Brightfield microscopy, 40× oil immersion · field centered on one cell · bone marrow smear:
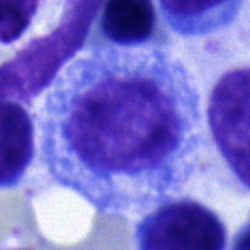

This is a myelocyte.